Bone marrow aspirate smear; May-Grünwald-Giemsa stain; brightfield microscopy, 40× oil immersion.
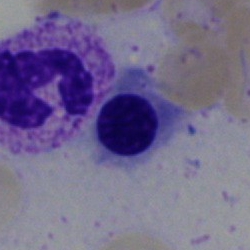

Q: Which cell type is shown here?
A: This is a normoblast.